Bone marrow aspirate smear: 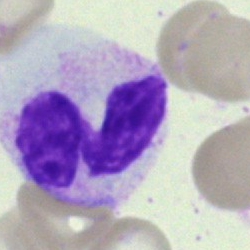 This is a segmented neutrophil.